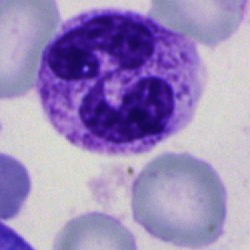A polymorphonuclear neutrophil.